Bone marrow aspirate smear — 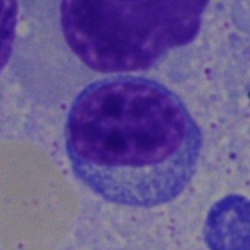
Cell type = lymphocyte.